Peripheral blood smear
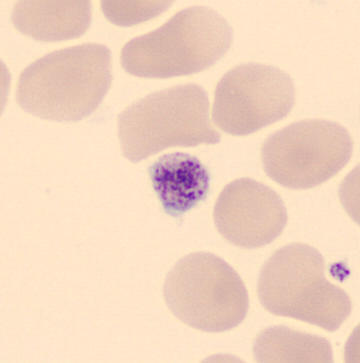

Morphological class = platelet (thrombocyte).